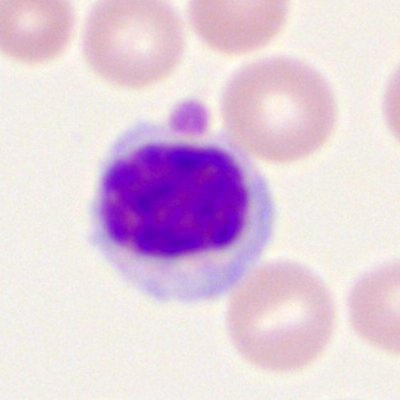 A lymphocyte on a peripheral blood smear.